MGG-stained; bone marrow aspirate smear
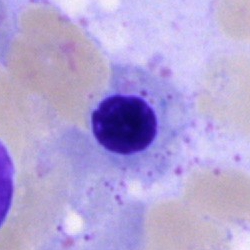

Q: What is shown here?
A: A nucleated red blood cell.